Bone marrow aspirate smear — 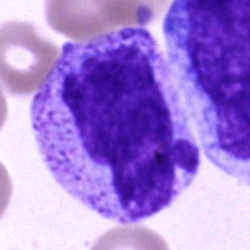Showing a progranulocyte.